Peripheral blood smear.
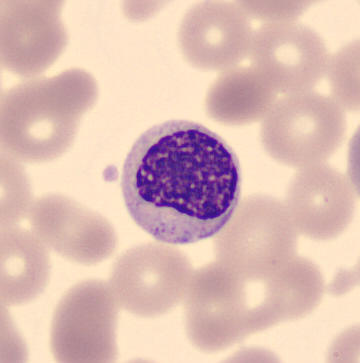
Classification = myelocyte.